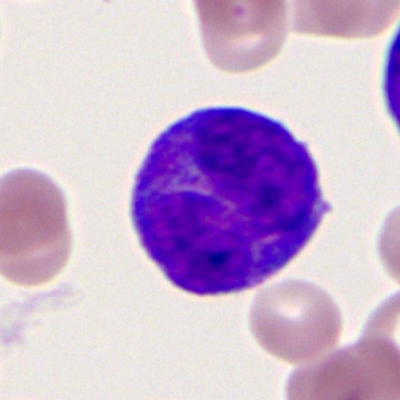
A promyelocyte (bilobed) on a peripheral blood smear.